Bone marrow aspirate smear. Field centered on one cell — 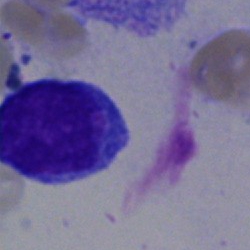

Lymphocyte.